Field centered on one cell · bone marrow smear.
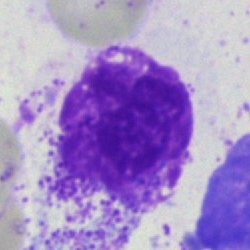This is an artefact.